Bone marrow smear — 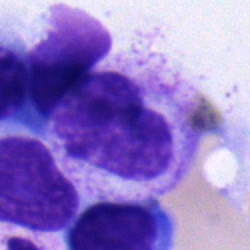

{"cell_type": "metamyelocyte"}